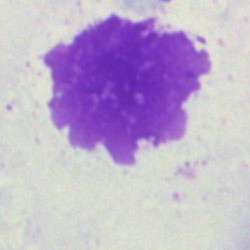

Specimen: bone marrow aspirate smear.
Cell: artefact.